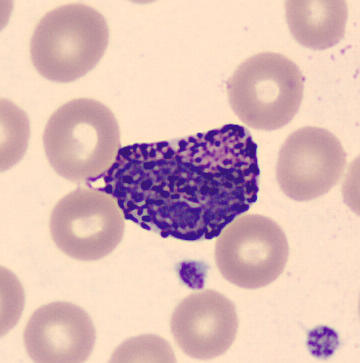
Preparation: Peripheral blood smear · cell of interest centered in the field.

{"cell_type": "basophil"}